Bone marrow aspirate smear · 40× oil immersion.
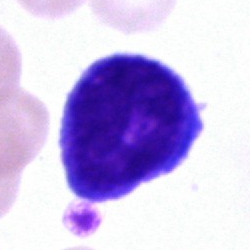

This is a blast.